Peripheral blood film · Romanowsky stain:
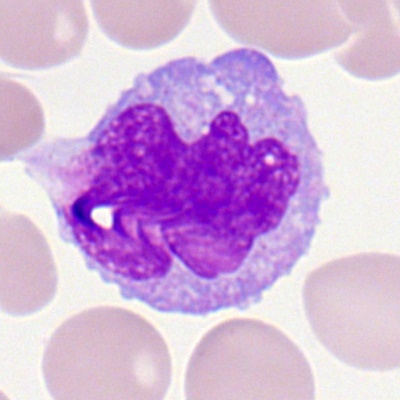

Classification — monocyte.